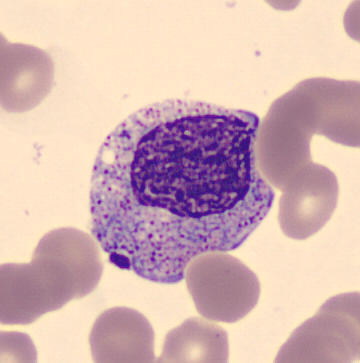

Cell — myelocyte.